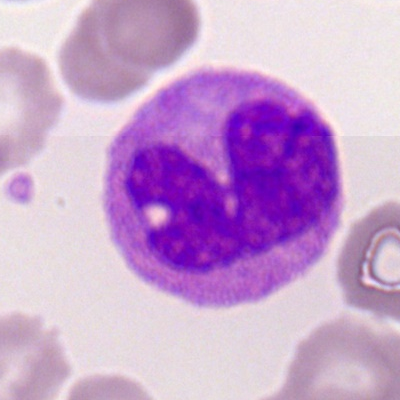Morphology — monocyte.